Bone marrow aspirate smear. May-Grünwald-Giemsa stain: 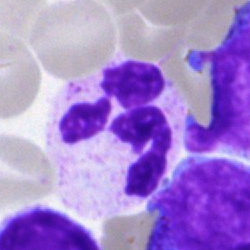
Polymorphonuclear neutrophil.